Bone marrow aspirate smear:
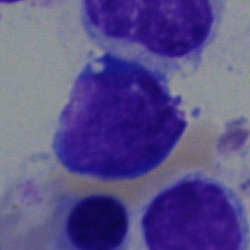 {"cell_type": "nucleated red cell", "lineage": "erythroid"}